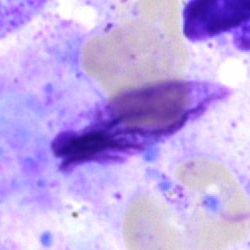 Q: What is shown here?
A: Artefact.